Bone marrow aspirate smear. May-Grünwald-Giemsa/Pappenheim stain — 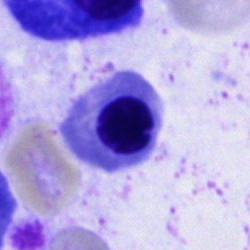 Showing an erythroblast.